Bone marrow aspirate smear — 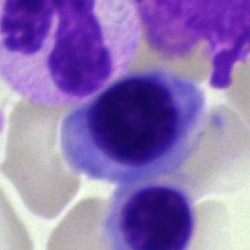

The cell is normoblast.